Bone marrow aspirate smear.
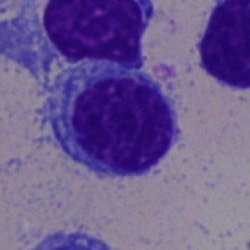Specimen: bone marrow smear.
Classification: lymphocyte.